Bone marrow aspirate smear.
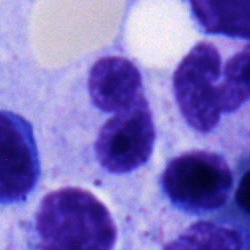 Showing a stab cell.